May-Grünwald-Giemsa/Pappenheim stain; bone marrow aspirate smear:
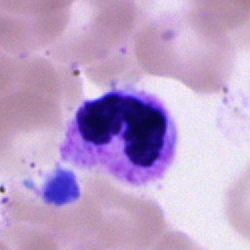 {"cell_type": "polymorphonuclear neutrophil", "lineage": "myeloid"}